Bone marrow smear
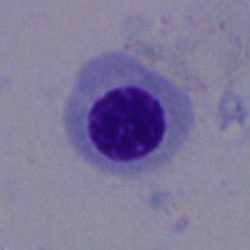 Erythroblast.